Bone marrow aspirate smear — 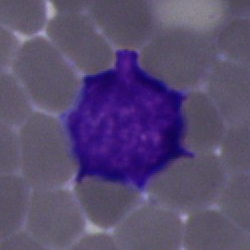Specimen: bone marrow aspirate smear.
Morphological class: lymphocyte.
Lineage: lymphoid.